Brightfield, 40× oil-immersion objective · bone marrow smear · image size 250×250
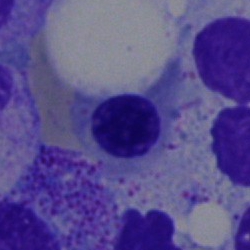{"cell_type": "normoblast"}